Field centered on one cell. Bone marrow aspirate smear: 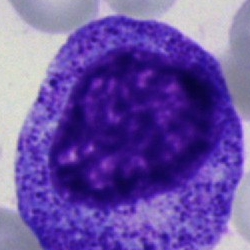

Cell type — progranulocyte.